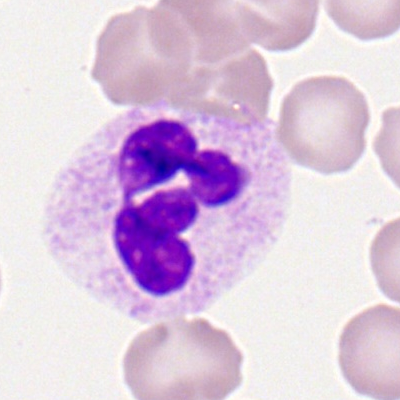

A neutrophil (segmented).